250×250 px. Bone marrow aspirate smear: 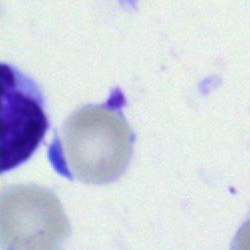 The morphological class is unidentifiable cell.